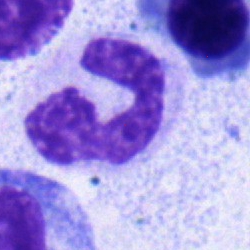

Specimen: bone marrow smear.
Cell type: neutrophil (band).
Lineage: myeloid.